40× oil immersion. Bone marrow smear — 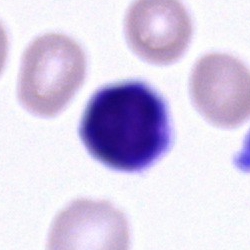
A lymphocyte.